Bone marrow aspirate smear — 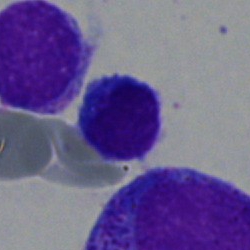Classification: lymphocyte.